Bone marrow aspirate smear — 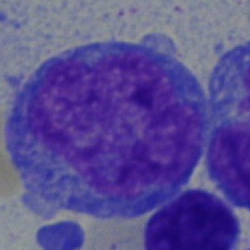 Classification — blast cell.